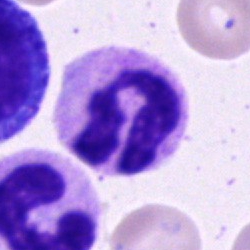A neutrophil (segmented).